Bone marrow smear — 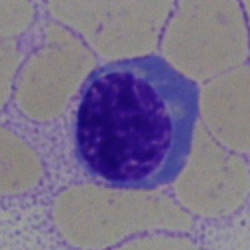
A normoblast.